Bone marrow aspirate smear
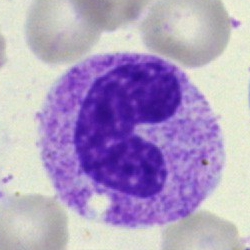This is a band-form neutrophil.